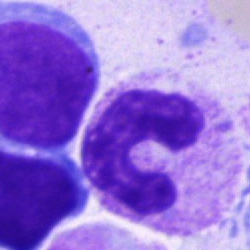 Classification: stab cell.